Bone marrow smear — 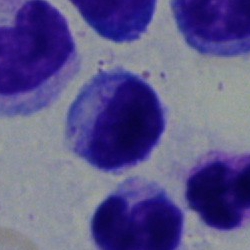

Myelocyte.